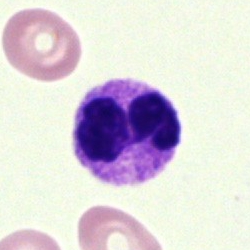Q: What type of cell is this?
A: It is a polymorphonuclear neutrophil.